Bone marrow aspirate smear · brightfield, 40× oil-immersion objective:
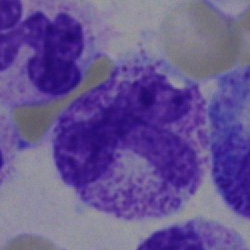
Morphological class: polymorphonuclear neutrophil.